Bone marrow aspirate smear.
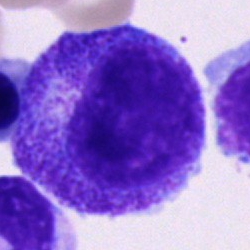Cell = promyelocyte.